May-Grünwald-Giemsa/Pappenheim stain · bone marrow aspirate smear · field centered on one cell.
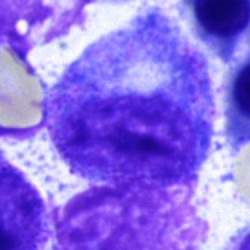Specimen: bone marrow smear.
Cell type: progranulocyte.
Lineage: myeloid.